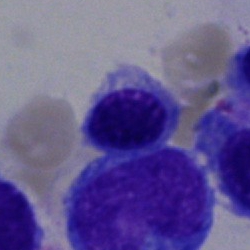 Morphology → erythroblast.